Bone marrow aspirate smear — 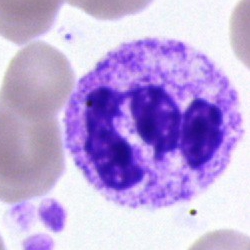 Specimen: bone marrow aspirate smear.
Cell: segmented neutrophil.